Bone marrow smear. May-Grünwald-Giemsa/Pappenheim stain:
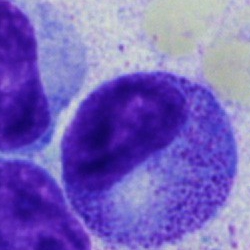

Impression — promyelocyte.